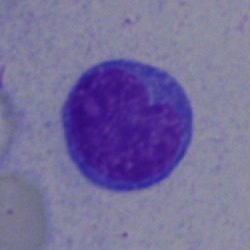Classification: lymphocyte.